Bone marrow smear — 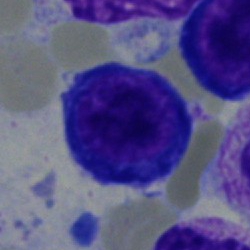

Q: What type of cell is this?
A: This is a pronormoblast.